Bone marrow aspirate smear — 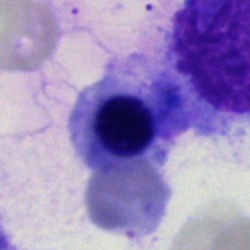Specimen: bone marrow aspirate smear.
Classification: nucleated red cell.